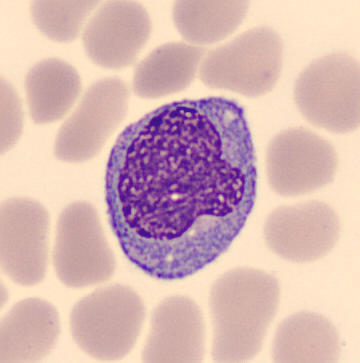Peripheral blood smear; MGG stain. Q: Which cell type is shown here?
A: This is a monocyte.